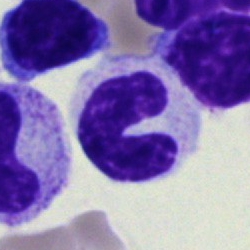

Bone marrow smear showing a band neutrophil.